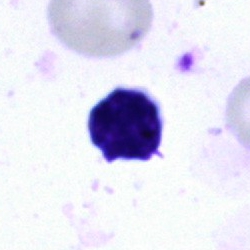

Cell: artefact.